Bone marrow smear:
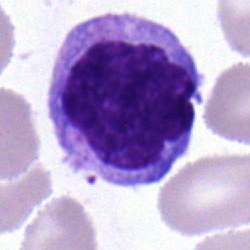
Showing a lymphocyte.